Bone marrow smear · May-Grünwald-Giemsa/Pappenheim stain — 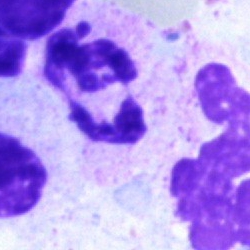 A polymorphonuclear neutrophil.